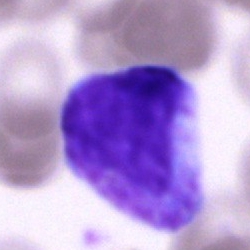
Specimen: bone marrow aspirate smear.
Cell: unidentifiable cell.